Bone marrow smear — 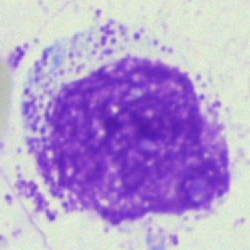

Morphology consistent with an artifact.